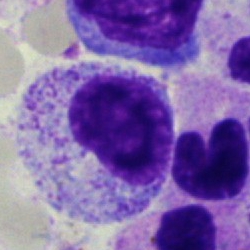

Specimen: bone marrow smear.
Cell: myelocyte.
Lineage: myeloid.